Pappenheim-stained. Bone marrow smear. Cell of interest centered in the field.
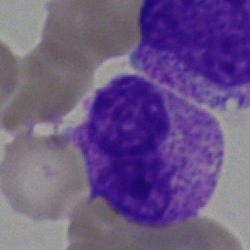

Q: What is the morphological classification of this cell?
A: This is a band neutrophil.